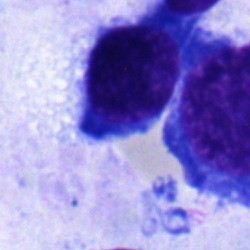

Q: What is shown here?
A: Erythroblast.